Bone marrow aspirate smear:
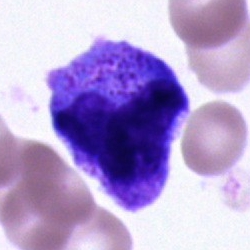
Showing an unidentifiable cell.